Bone marrow aspirate smear
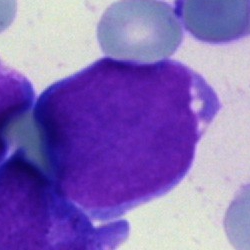

Classification = blast.